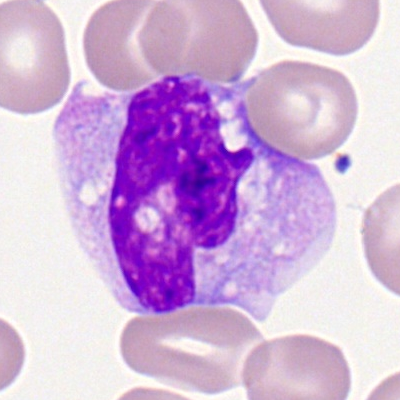

Cell type = monocyte.